Bone marrow aspirate smear: 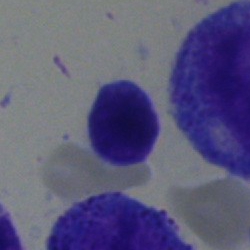
The classification is lymphocyte.